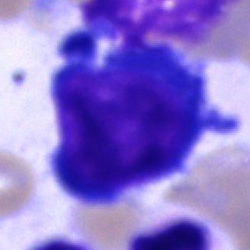

Classification — pronormoblast.